Romanowsky stain · peripheral blood smear · single-cell crop:
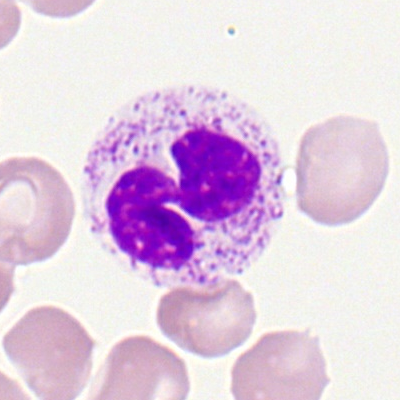Q: What type of cell is this?
A: Polymorphonuclear neutrophil.